Bone marrow smear:
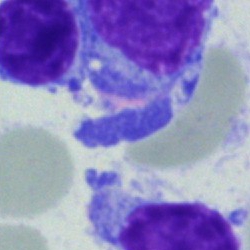

The cell shown is a lymphocyte.